40× objective, oil immersion; bone marrow aspirate smear.
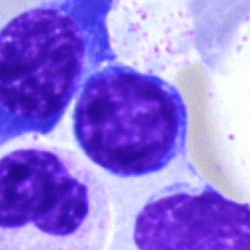

Cell type = lymphocyte.